250×250 px · May-Grünwald-Giemsa stain · bone marrow aspirate smear.
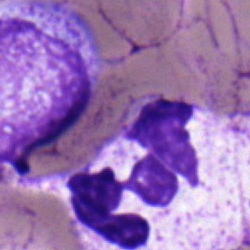The cell shown is a segmented neutrophil.